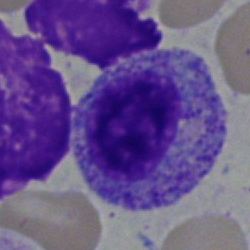Morphological class: myelocyte.